Bone marrow aspirate smear — 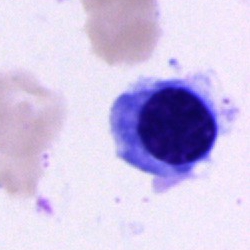 Cell at the center identified as a normoblast.